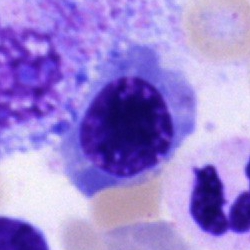 Impression → nucleated red cell.